Bone marrow aspirate smear — 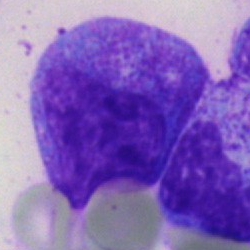

Classification: myelocyte.